Bone marrow smear — 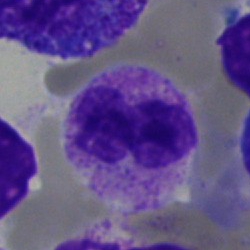

Morphology → segmented neutrophil.